Bone marrow smear · field centered on one cell.
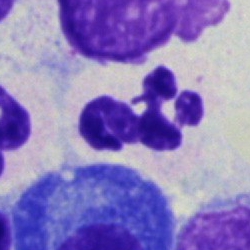Specimen: bone marrow aspirate smear.
Cell: segmented neutrophil.
Lineage: myeloid.